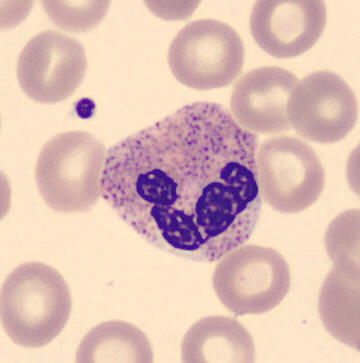
Acquisition: Peripheral blood smear.
{"cell_type": "neutrophil (segmented)", "lineage": "myeloid"}